Bone marrow smear; 250 by 250 pixels: 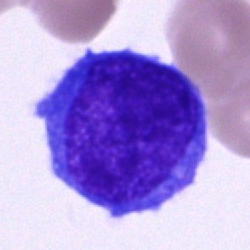 Specimen: bone marrow smear.
Classification: blast.